Cell of interest centered in the field · peripheral blood smear: 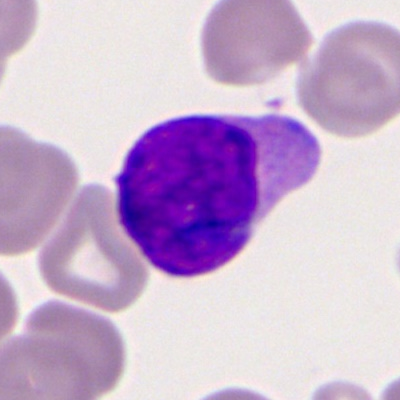This is a myeloblast.